Peripheral blood smear
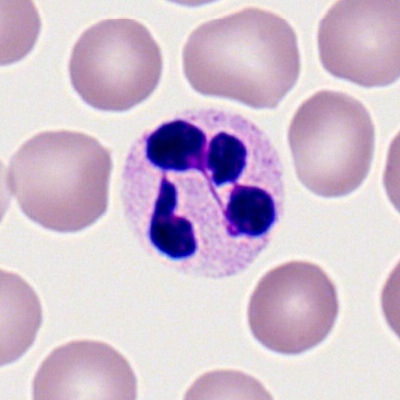
Q: Which cell type is shown here?
A: This is a polymorphonuclear neutrophil.